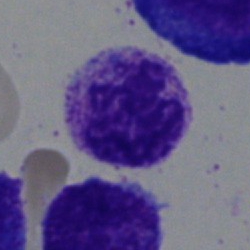Morphology consistent with a segmented neutrophil.